Bone marrow smear:
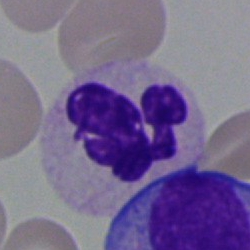

Morphology consistent with a polymorphonuclear neutrophil.